Single-cell crop · bone marrow smear · 250×250 — 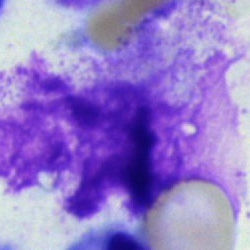 The cell is artifact.